Bone marrow aspirate smear: 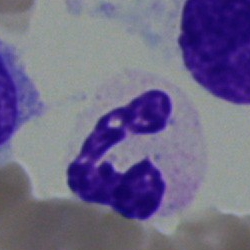 Cell type — neutrophil (segmented).